Bone marrow smear: 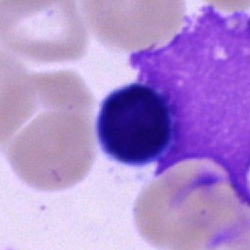Morphological class — artifact.